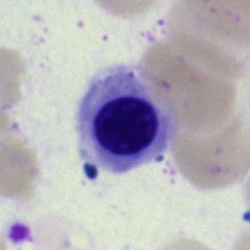 Specimen: bone marrow smear.
Cell: erythroblast.